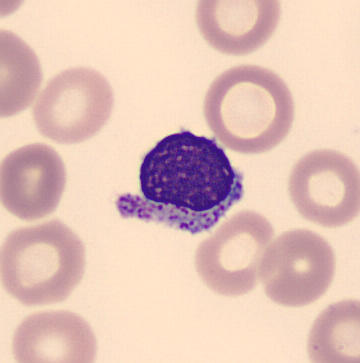

The cell shown is a lymphocyte.
Single-cell crop; imaged on a CellaVision DM96 analyser; peripheral blood smear.